Bone marrow smear:
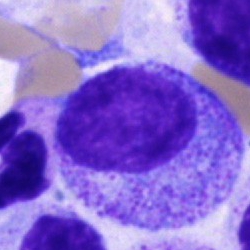

Cell type = promyelocyte.